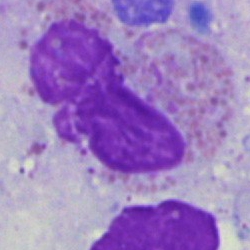 Morphological class — artefact.